Bone marrow aspirate smear. 40× objective, oil immersion: 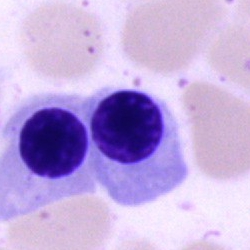
A nucleated red cell.